400×400 px · peripheral blood smear
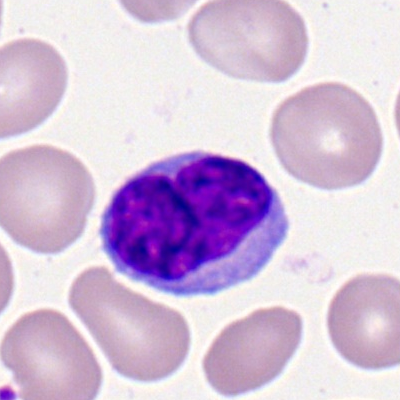Specimen: peripheral blood film.
Morphological class: typical lymphocyte.
Lineage: lymphoid.